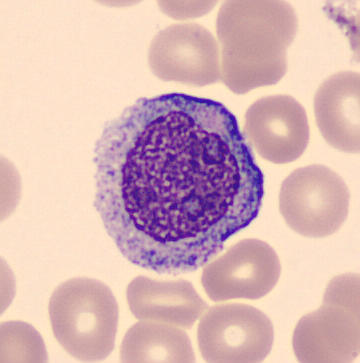Specimen: peripheral blood smear.
Morphological class: promyelocyte.
Lineage: myeloid.